Pappenheim-stained. Bone marrow aspirate smear. Brightfield, 40× oil-immersion objective — 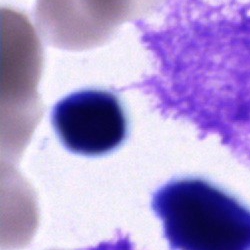Morphology consistent with an unidentifiable cell.